Bone marrow aspirate smear. 40× oil immersion — 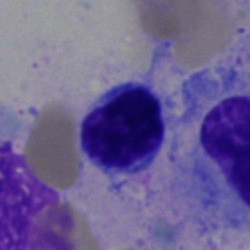
Q: What is the morphological classification of this cell?
A: It is a lymphocyte.